Cell of interest centered in the field. Bone marrow smear.
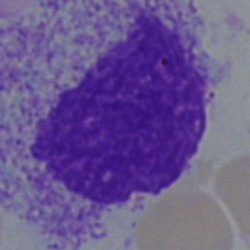
Morphology → artifact.